Bone marrow smear.
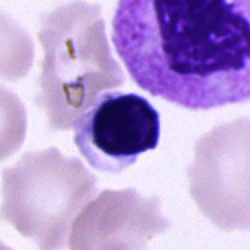
Specimen: bone marrow aspirate smear.
Cell: unidentifiable cell.